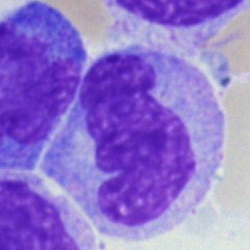
Morphology → monocyte.